Bone marrow aspirate smear. Brightfield, 40× oil-immersion objective. Cropped around one cell.
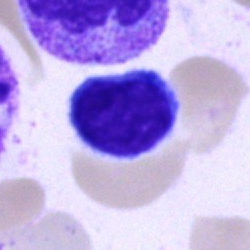Impression — lymphocyte.